Cell of interest centered in the field · bone marrow aspirate smear.
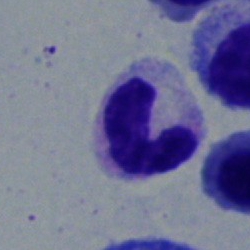

Specimen: bone marrow aspirate smear.
Morphological class: neutrophil (band).